40× oil immersion. Bone marrow smear:
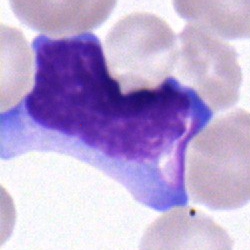Cell — lymphocyte.